Bone marrow aspirate smear:
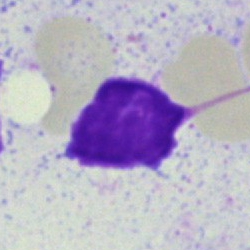

Q: What is shown here?
A: An artifact.